Bone marrow aspirate smear
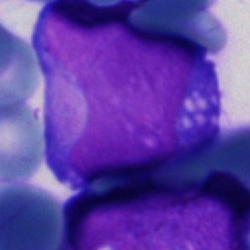

The classification is blast.